Bone marrow smear. Field centered on one cell:
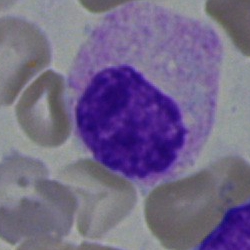Myelocyte.